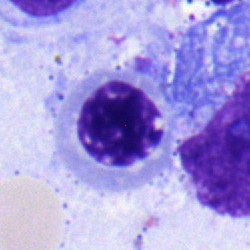Q: What is the morphological classification of this cell?
A: This is an erythroblast.